Bone marrow smear
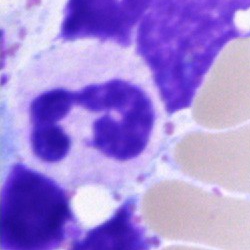 Q: What is shown here?
A: A segmented neutrophil.